Brightfield microscopy, 40× oil immersion; bone marrow aspirate smear.
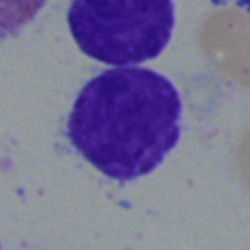

Showing a lymphocyte.